Bone marrow aspirate smear:
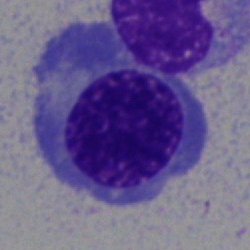
Morphology consistent with a normoblast.